Bone marrow aspirate smear:
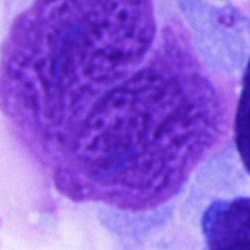

Classification: artifact.